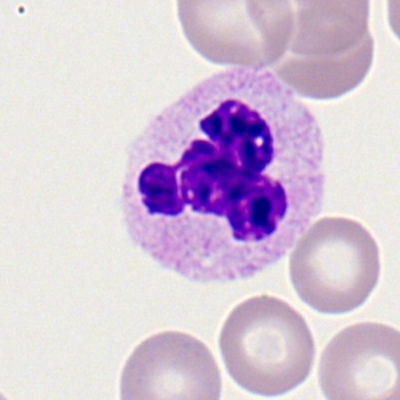Peripheral blood smear showing a neutrophil (segmented).